Bone marrow aspirate smear.
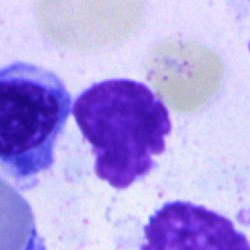Artifact.